Field centered on one cell · bone marrow smear · image size 250×250: 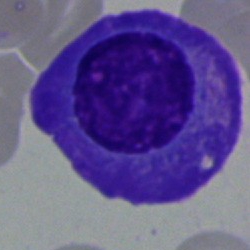

{"cell_type": "plasma cell", "lineage": "lymphoid"}